Bone marrow smear; May-Grünwald-Giemsa stain; single-cell crop — 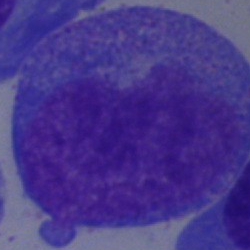Cell — promyelocyte.